Bone marrow smear.
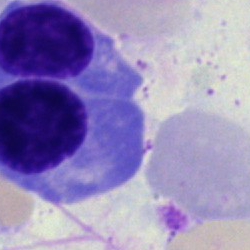

Classification = nucleated red blood cell.